250×250 px; bone marrow aspirate smear — 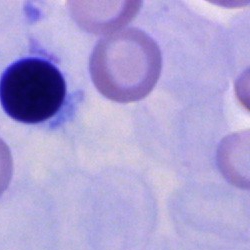The classification is unidentifiable cell.